Peripheral blood smear:
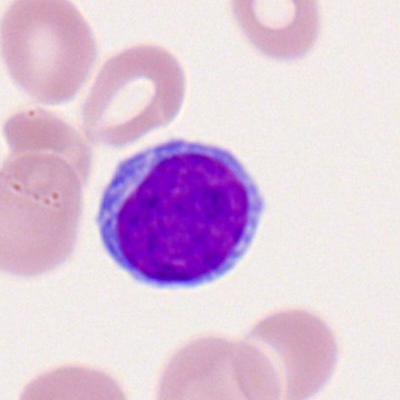Morphology consistent with a typical lymphocyte.